Bone marrow smear: 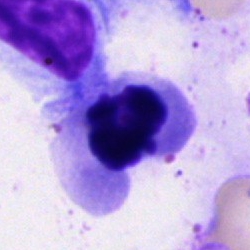
Classification = nucleated red cell.